Bone marrow aspirate smear: 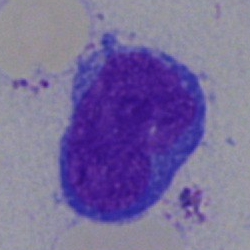Classification = promyelocyte.